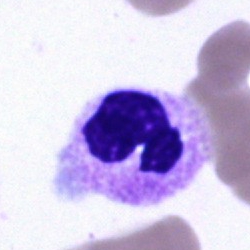

Showing a polymorphonuclear neutrophil.